Bone marrow aspirate smear; 40× objective, oil immersion:
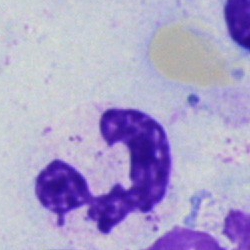 A segmented neutrophil.